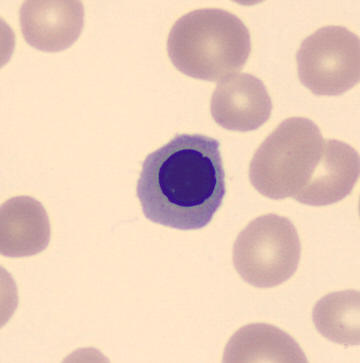
Erythroblast. Image: Imaged on a CellaVision DM96 analyser. Peripheral blood smear.